Bone marrow smear · brightfield microscopy, 40× oil immersion — 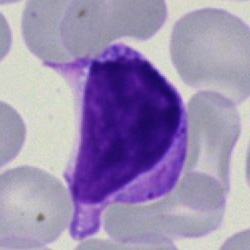

The morphological class is blast.